Bone marrow aspirate smear:
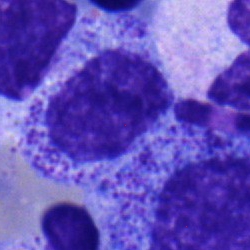
Cell at the center identified as a myelocyte.